Bone marrow smear — 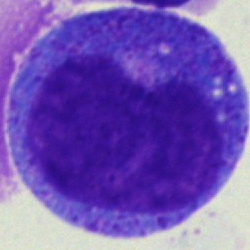 The cell shown is a progranulocyte.